Bone marrow smear:
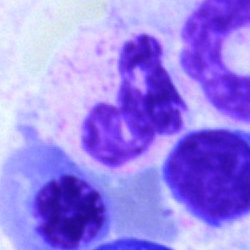

Specimen: bone marrow smear.
Cell: neutrophil (segmented).